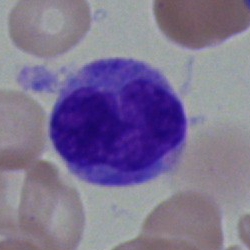Cell at the center identified as a monocyte.